Bone marrow smear:
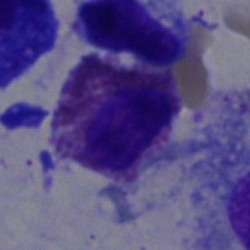Specimen: bone marrow smear.
Classification: eosinophilic granulocyte.
Lineage: myeloid.